Bone marrow aspirate smear: 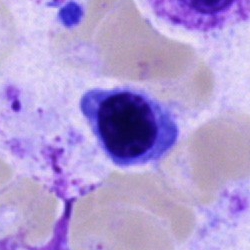

This is a normoblast.